Bone marrow smear
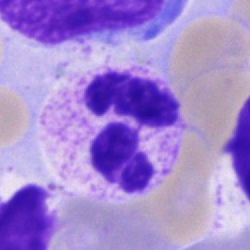

Classification = neutrophil (segmented).